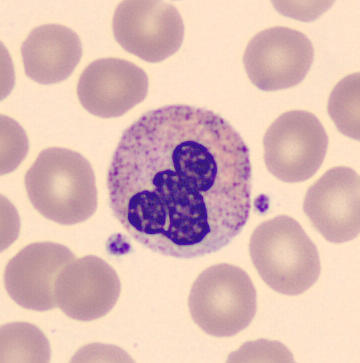

A polymorphonuclear neutrophil. Preparation: Peripheral blood smear.